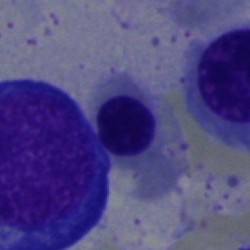
Q: Identify the cell.
A: Nucleated red blood cell.